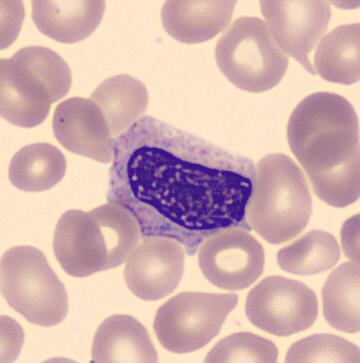
Specimen: peripheral blood film.
Classification: metamyelocyte.